Bone marrow smear. Cropped around one cell. MGG-stained
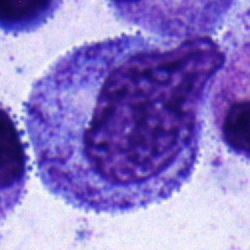

{"cell_type": "progranulocyte", "lineage": "myeloid"}